Pappenheim-stained · bone marrow aspirate smear · cell of interest centered in the field: 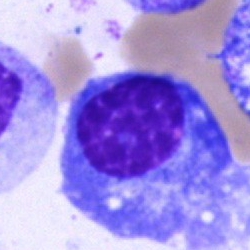Morphological class = plasma cell.